Bone marrow smear — 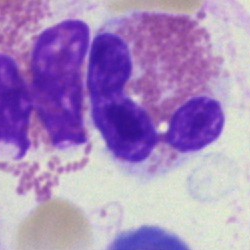

Morphological class — eosinophilic granulocyte.